Bone marrow smear:
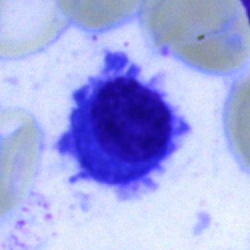 Morphology — plasmacyte.